250 by 250 pixels. Bone marrow aspirate smear.
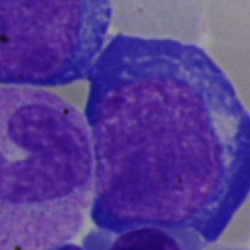
Specimen: bone marrow smear.
Cell: pronormoblast.
Lineage: erythroid.